Bone marrow aspirate smear: 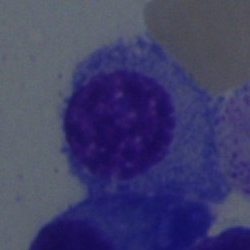 Cell — plasma cell.